Bone marrow smear.
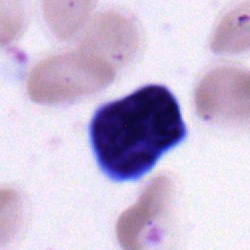 Showing a lymphocyte.